May-Grünwald-Giemsa/Pappenheim stain; bone marrow aspirate smear; field centered on one cell — 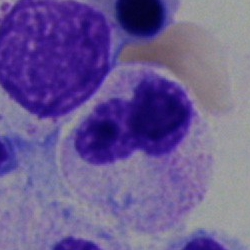

Cell: band-form neutrophil.